Bone marrow aspirate smear
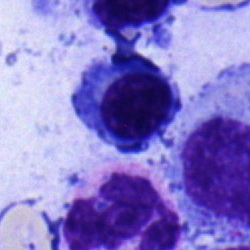Q: What cell is this?
A: This is a plasma cell.